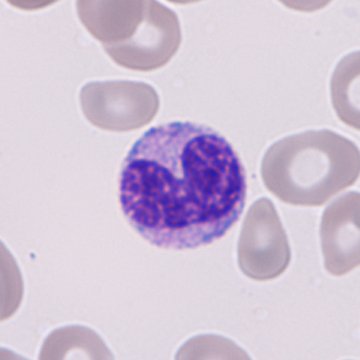{"cell_type": "immature granulocyte", "lineage": "myeloid"}

Acquisition: May-Grünwald-Giemsa-stained; CellaVision DM96 digital cell image; peripheral blood film.